Bone marrow aspirate smear. 250×250 px — 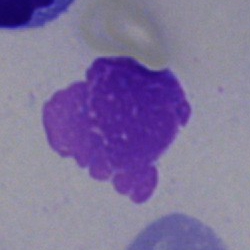Artifact.